Field centered on one cell · peripheral blood film · 100× oil immersion: 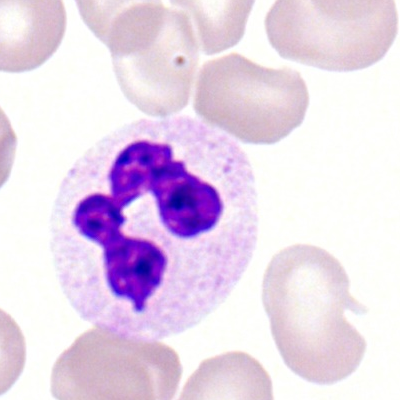
Morphological class: segmented neutrophil.